Bone marrow smear; image size 250×250:
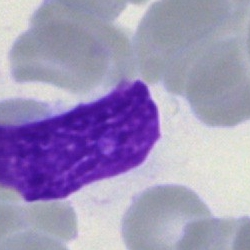The cell is smudge cell.